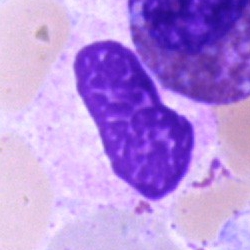
Cell at the center identified as an artefact.